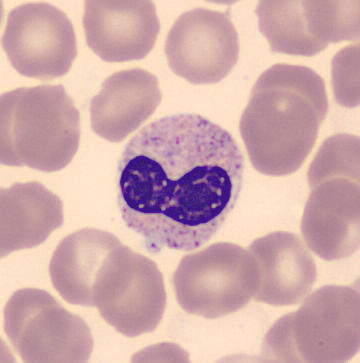 Automated cell imaging (CellaVision DM96); peripheral blood smear.
The cell shown is a band-form neutrophil.